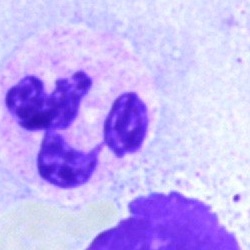Cell type: neutrophil (segmented).